Peripheral blood smear:
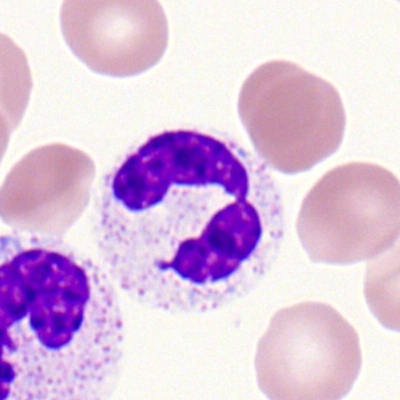
Cell type = neutrophil (segmented).